Bone marrow smear: 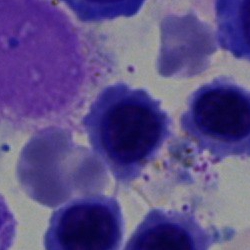

Impression — nucleated red blood cell.